Bone marrow aspirate smear:
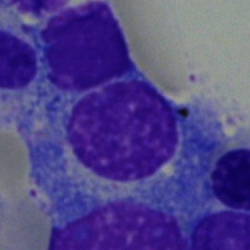

Classification = plasmacyte.